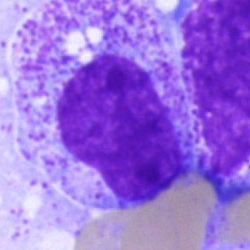Cell: promyelocyte.